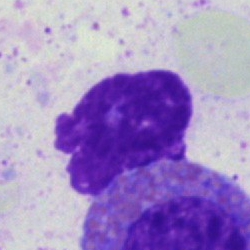

Specimen: bone marrow smear.
Morphological class: artefact.